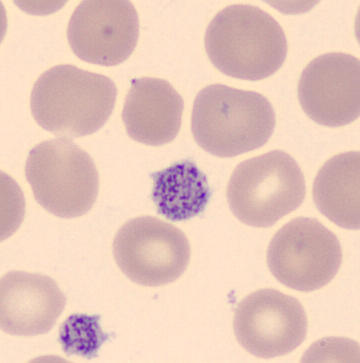Specimen: peripheral blood smear.
Morphological class: thrombocyte.